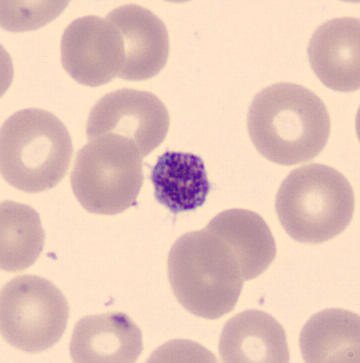
Showing a platelet (thrombocyte).

Image: Imaged on a CellaVision DM96 analyser · image size 360×363 · peripheral blood smear.